Bone marrow aspirate smear:
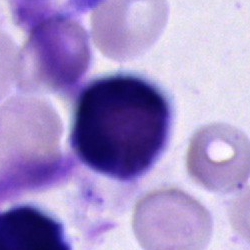
This is an unidentifiable cell.